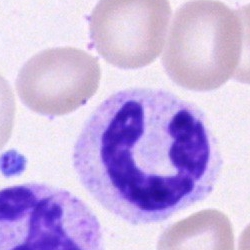
Impression — neutrophil (segmented).